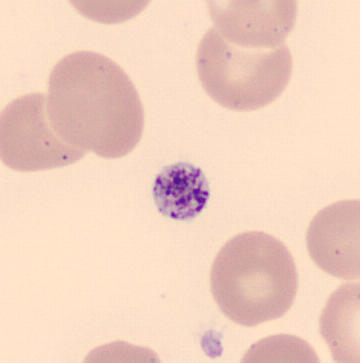
Q: What is this?
A: This is a platelet (thrombocyte).